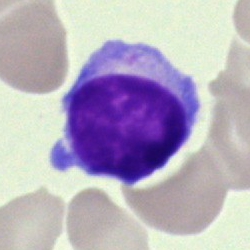Specimen: bone marrow aspirate smear.
Morphological class: lymphocyte.
Lineage: lymphoid.